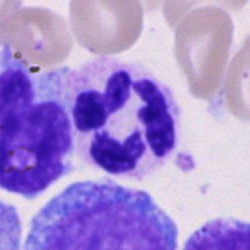
Impression — segmented neutrophil.